Peripheral blood smear: 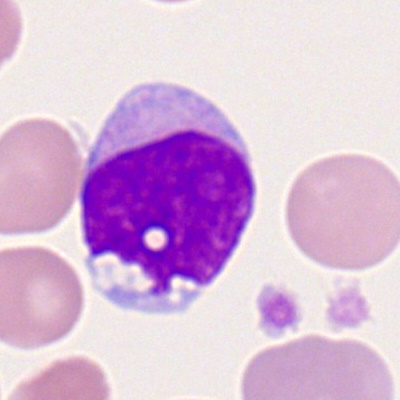 Cell at the center identified as a myeloid blast.